Brightfield, 40× oil-immersion objective. 250×250. Bone marrow aspirate smear.
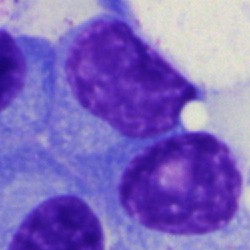

Classification — plasma cell.